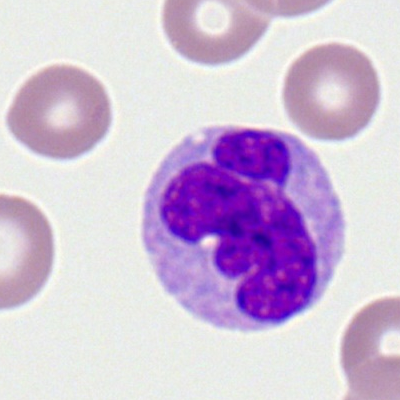
Peripheral blood smear showing a monocyte.